Bone marrow smear · 250×250 · cropped around one cell:
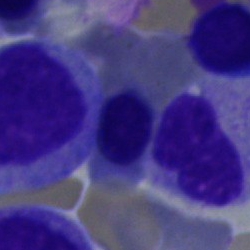

{"cell_type": "normoblast"}